40× objective, oil immersion · bone marrow aspirate smear · 250×250 px.
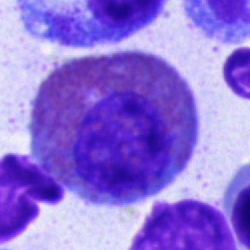 Morphological class = eosinophil.